Bone marrow smear · 40× objective, oil immersion: 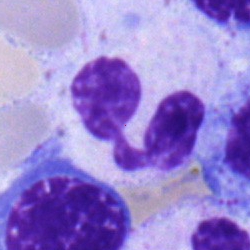Classification — neutrophil (segmented).